Bone marrow aspirate smear
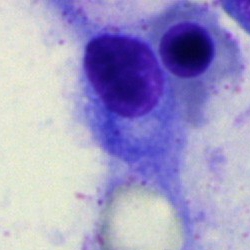 Impression — plasmacyte.